Peripheral blood film: 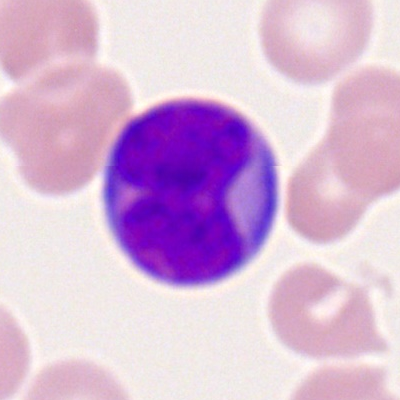 The cell shown is a myeloid blast.